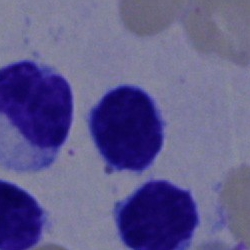
The classification is lymphocyte.